Bone marrow smear; 250 by 250 pixels
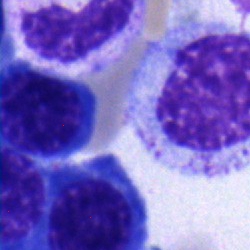

Classification: erythroblast.